250 by 250 pixels; May-Grünwald-Giemsa stain; bone marrow aspirate smear:
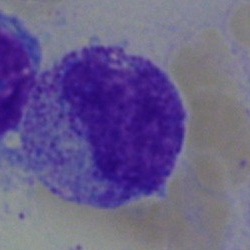 A myelocyte.